Bone marrow smear; 40× oil immersion
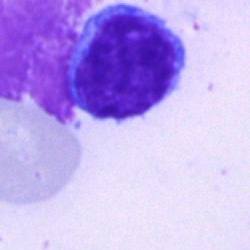
Q: Which cell type is shown here?
A: This is a lymphocyte.